May-Grünwald-Giemsa stain; bone marrow aspirate smear:
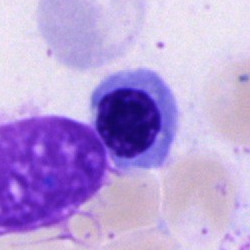

{"cell_type": "nucleated red blood cell"}